Peripheral blood film
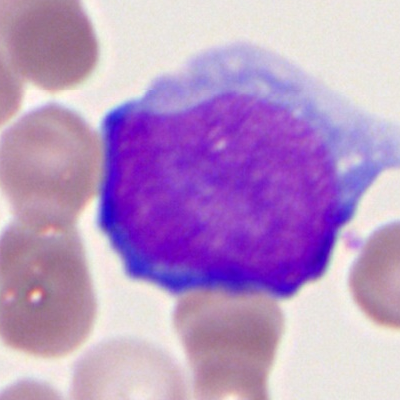

The cell shown is a myeloblast.